Bone marrow aspirate smear. MGG-stained: 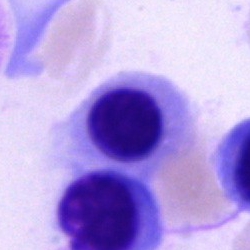Classification = nucleated red blood cell.